250×250 px. Bone marrow smear
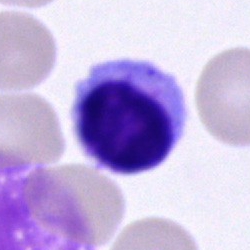Q: What type of cell is this?
A: This is a lymphocyte.